Bone marrow aspirate smear
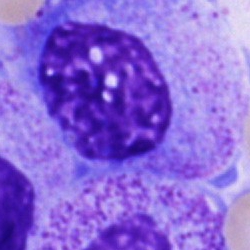Progranulocyte.